Bone marrow aspirate smear; May-Grünwald-Giemsa stain.
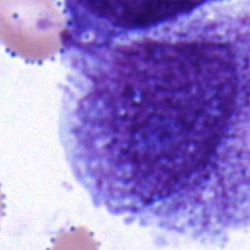 Showing a blast.